40× oil immersion · bone marrow aspirate smear · 250×250: 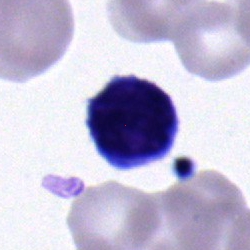Morphology consistent with a lymphocyte.